Field centered on one cell. Peripheral blood smear. M8 digital microscope (Precipoint), 100× oil immersion — 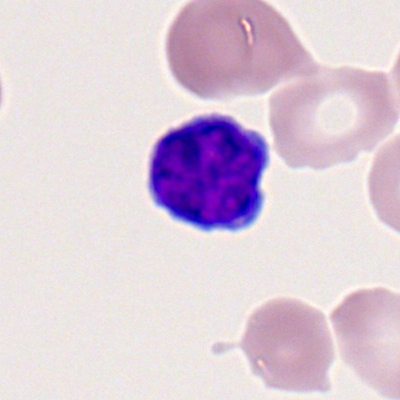Specimen: peripheral blood film.
Cell type: typical lymphocyte.